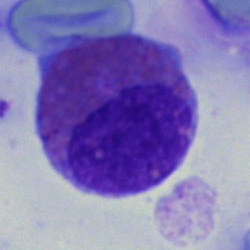

An eosinophilic granulocyte.